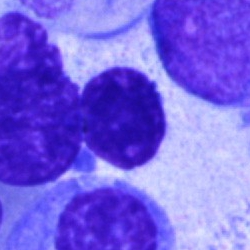 Showing an artifact.